Cell of interest centered in the field; bone marrow smear — 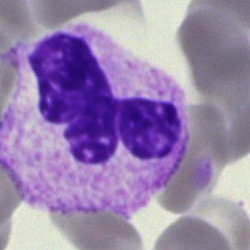Q: What is shown here?
A: This is a segmented neutrophil.